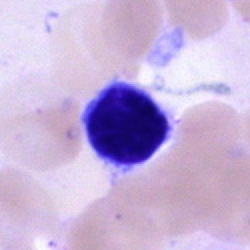Cell at the center identified as a lymphocyte.